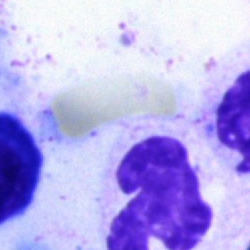Single-cell crop from a bone marrow smear: artifact.